Bone marrow aspirate smear:
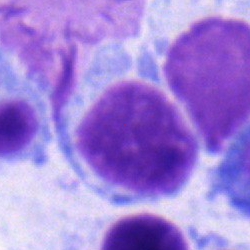

Showing a lymphocyte.